Bone marrow aspirate smear: 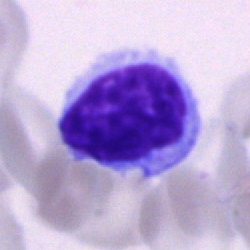
Lymphocyte.